250 by 250 pixels; bone marrow aspirate smear:
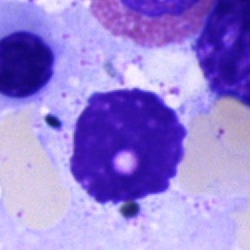
Q: What is shown here?
A: This is an artefact.